Bone marrow aspirate smear: 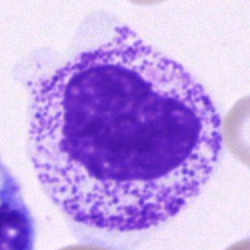

Showing an artifact.